Bone marrow smear · brightfield, 40× oil-immersion objective
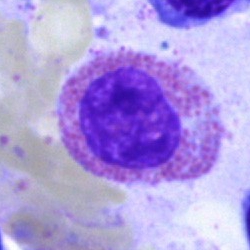
Morphology consistent with an eosinophil.